250×250; bone marrow aspirate smear:
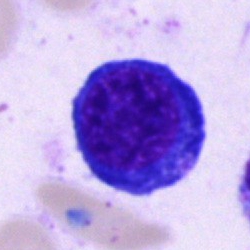
Impression — normoblast.